Bone marrow smear: 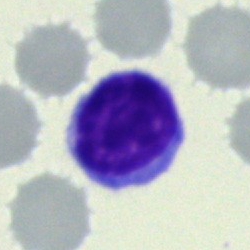 The cell shown is a lymphocyte.